Peripheral blood film.
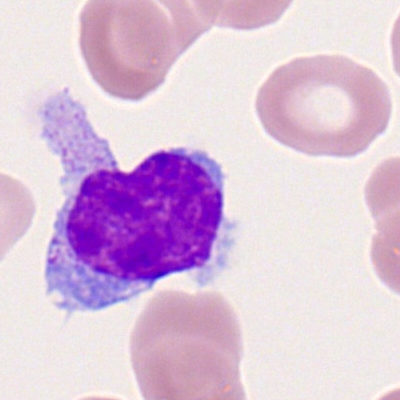
Q: Identify the cell.
A: Lymphocyte.